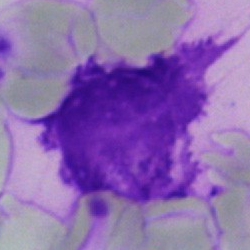
Showing an artifact.